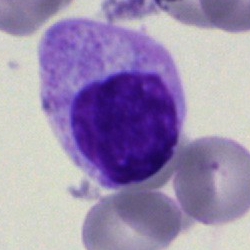

{"cell_type": "lymphocyte", "lineage": "lymphoid"}